250 by 250 pixels. Bone marrow aspirate smear — 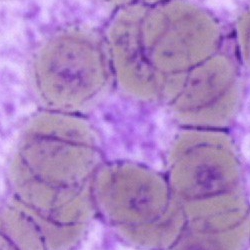 Morphology consistent with a blast.